40× oil immersion. Bone marrow aspirate smear. May-Grünwald-Giemsa stain: 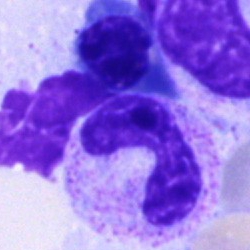
Impression — neutrophil (band).